Peripheral blood film:
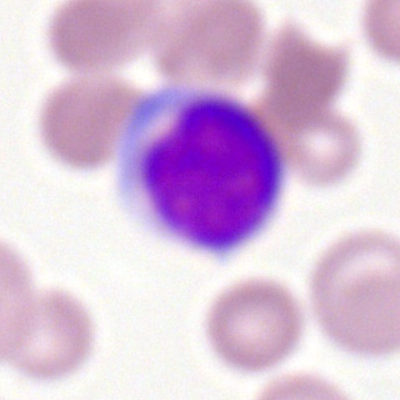
This is a lymphocyte.